250×250 px · brightfield microscopy, 40× oil immersion · bone marrow aspirate smear.
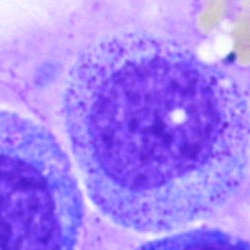Q: What cell is this?
A: Myelocyte.